Bone marrow smear: 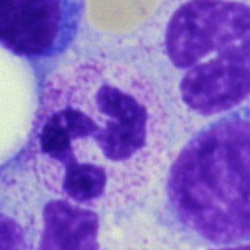 Q: Identify the cell.
A: A polymorphonuclear neutrophil.